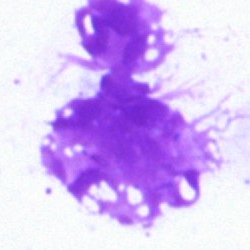
This is an artefact.